Peripheral blood smear:
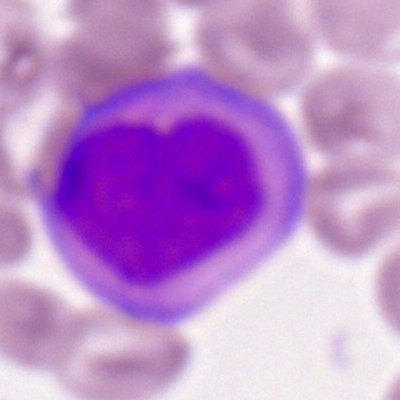

Q: What is shown here?
A: Myeloid blast.